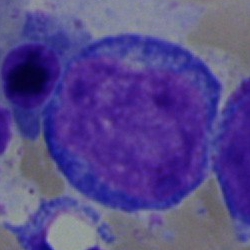 Bone marrow aspirate smear, cell at the center — proerythroblast.